Bone marrow smear
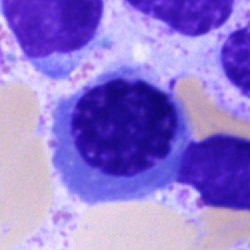
Morphology consistent with a normoblast.